Image size 400×400 · peripheral blood film · Romanowsky stain
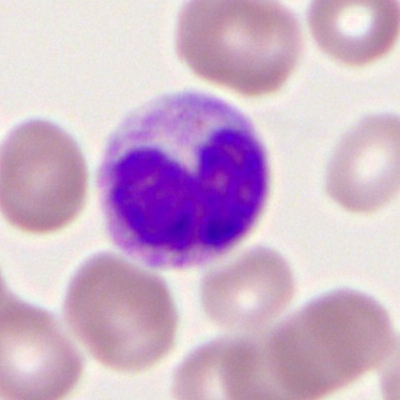

Stab cell.